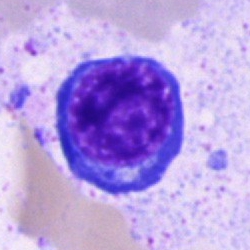
Specimen: bone marrow smear.
Classification: nucleated red cell.
Lineage: erythroid.